Bone marrow aspirate smear — 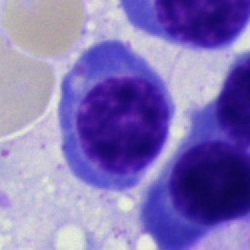

Morphological class: erythroblast.